Bone marrow aspirate smear:
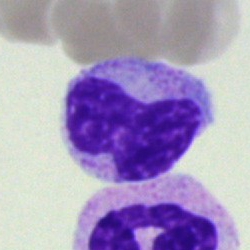Q: What is shown here?
A: It is an artifact.